40× oil immersion; bone marrow aspirate smear; image size 250×250 — 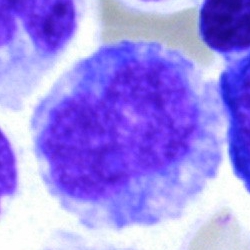 The cell shown is a promyelocyte.